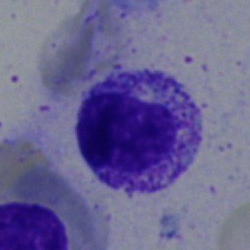

Morphology consistent with a myelocyte.